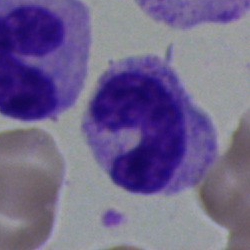 Q: What is shown here?
A: Neutrophil (band).